Bone marrow smear:
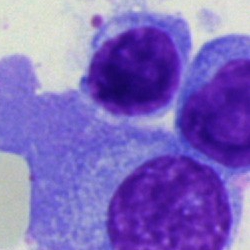

The morphological class is lymphocyte.